Bone marrow aspirate smear
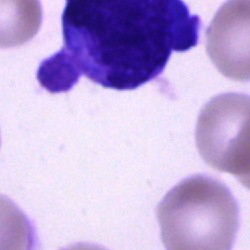

Showing an unidentifiable cell.